Bone marrow aspirate smear:
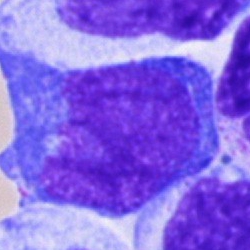
The cell is blast cell.